Bone marrow smear: 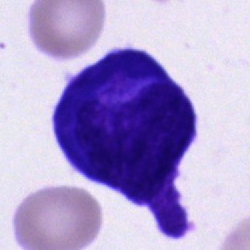Specimen: bone marrow smear.
Morphological class: unidentifiable cell.